Cell of interest centered in the field. Bone marrow smear. MGG-stained — 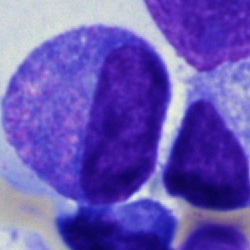

Classification: progranulocyte.